Bone marrow aspirate smear: 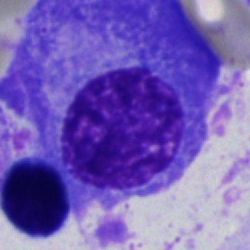
Specimen: bone marrow aspirate smear.
Cell type: plasmacyte.
Lineage: lymphoid.